Pappenheim-stained. Bone marrow smear. 250×250 — 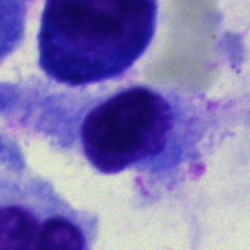 Cell: artefact.